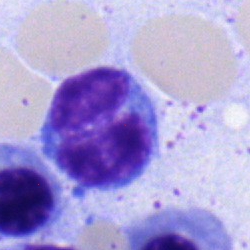 The cell type is monocyte.